250×250 px; May-Grünwald-Giemsa/Pappenheim stain; bone marrow smear:
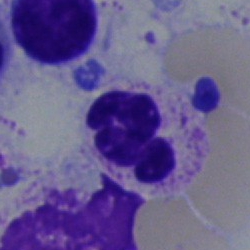Showing a segmented neutrophil.